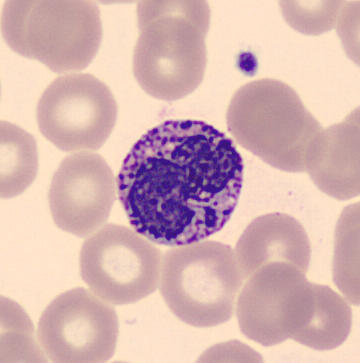The cell shown is a basophil.
Peripheral blood film.